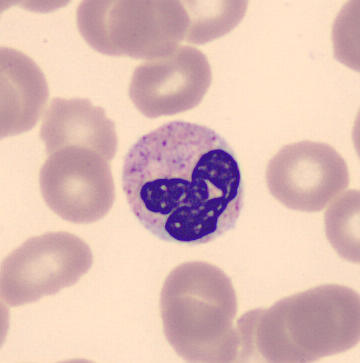
Specimen: peripheral blood film.
Cell type: neutrophil (segmented).
Lineage: myeloid.